Bone marrow smear · brightfield microscopy, 40× oil immersion:
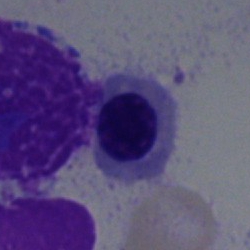 Normoblast.